Bone marrow smear. Pappenheim-stained — 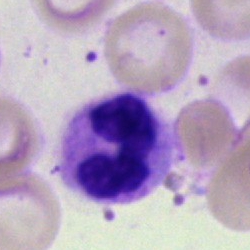The classification is segmented neutrophil.